Bone marrow smear.
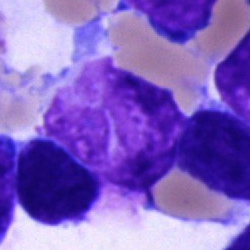Q: What is shown here?
A: An artefact.